Bone marrow smear
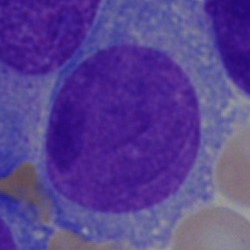
A blast cell.